Bone marrow smear:
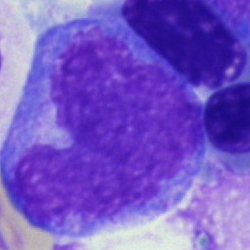

Cell — monocyte.